Bone marrow aspirate smear · May-Grünwald-Giemsa stain · field centered on one cell: 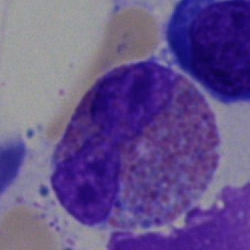Specimen: bone marrow smear.
Morphological class: eosinophil.
Lineage: myeloid.